MGG-stained. Bone marrow aspirate smear:
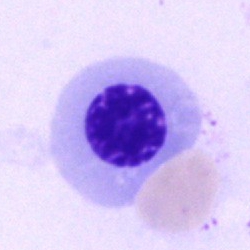 Nucleated red blood cell.